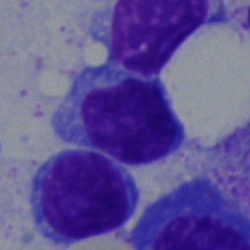The cell is lymphocyte.